Peripheral blood smear — 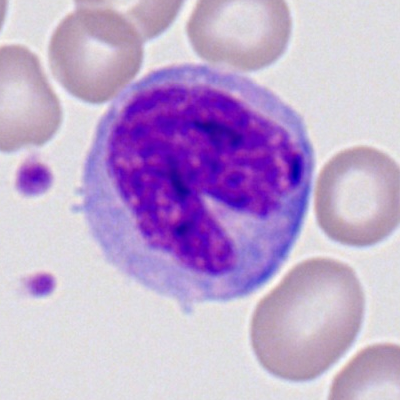 Classification: monocyte.